Brightfield microscopy, 40× oil immersion; cropped around one cell; bone marrow smear
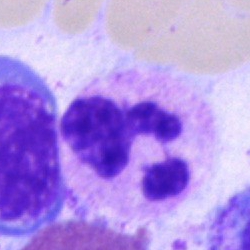 Cell: neutrophil (segmented).